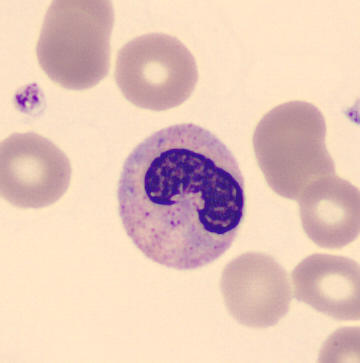 Morphology consistent with a stab cell.